Bone marrow aspirate smear — 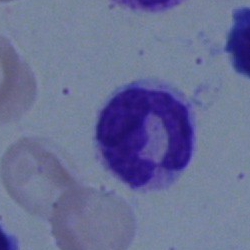Segmented neutrophil.